Bone marrow smear.
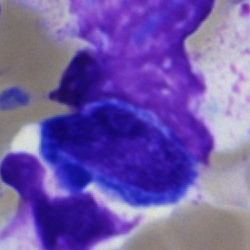Q: What is the morphological classification of this cell?
A: It is an unidentifiable cell.